Bone marrow smear — 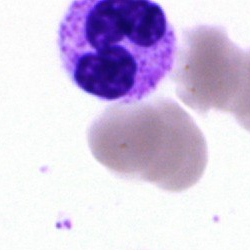The classification is polymorphonuclear neutrophil.